Peripheral blood smear:
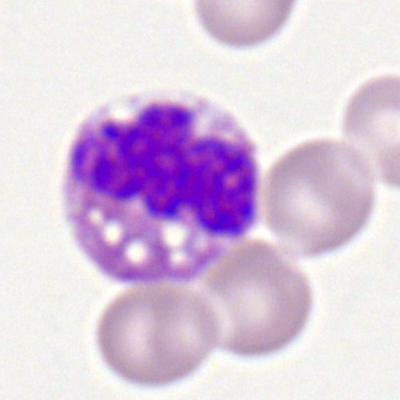Q: Identify the cell.
A: This is an eosinophilic granulocyte.